Bone marrow smear: 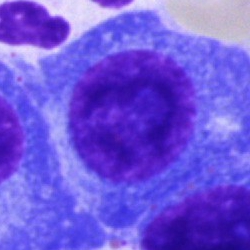The cell is plasma cell.